Cropped around one cell; bone marrow smear.
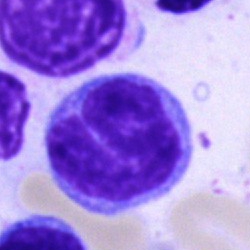 Impression → monocyte.